Image size 250×250 · bone marrow aspirate smear — 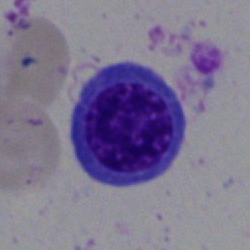The cell is nucleated red cell.